Bone marrow smear.
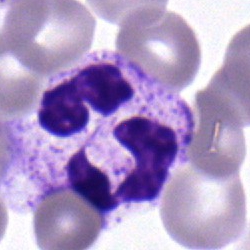A segmented neutrophil.